Bone marrow aspirate smear.
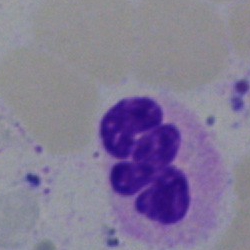A polymorphonuclear neutrophil.